Peripheral blood smear — 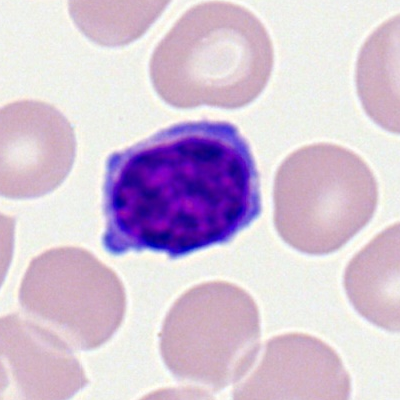

Specimen: peripheral blood smear.
Classification: lymphocyte.